Bone marrow smear. Single-cell crop.
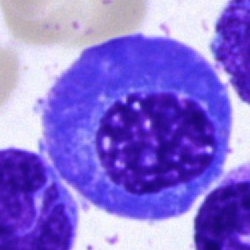

Q: What cell is this?
A: It is a normoblast.